Bone marrow smear
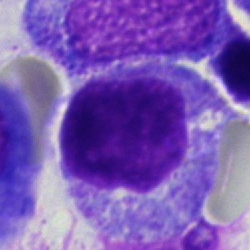
Morphology consistent with a proerythroblast.